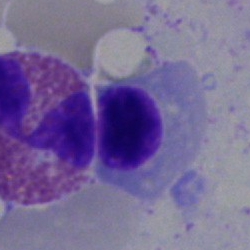

Bone marrow aspirate smear, cell at the center — normoblast.